Bone marrow aspirate smear: 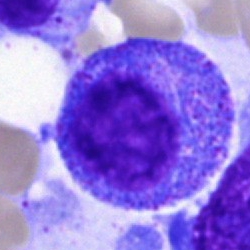

A progranulocyte.